Bone marrow aspirate smear — 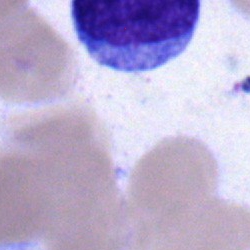Blast.